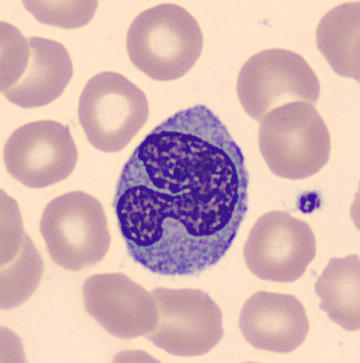 {"cell_type": "monocyte"}